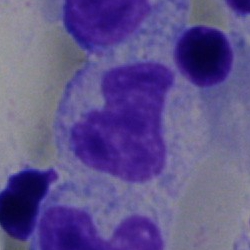

Bone marrow aspirate smear, cell at the center — stab cell.